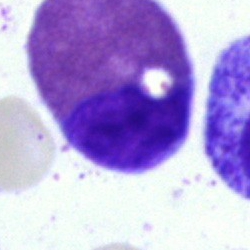

Eosinophil.